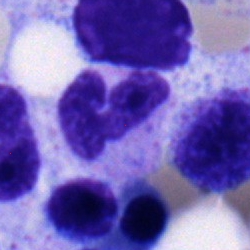Cell type = polymorphonuclear neutrophil.